Single-cell crop; bone marrow aspirate smear; brightfield microscopy, 40× oil immersion
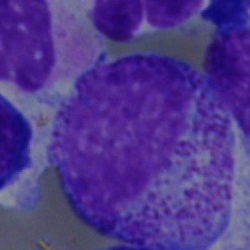

A progranulocyte.